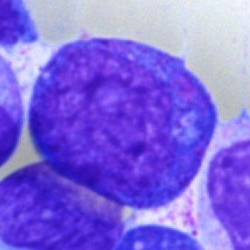

Classification = promyelocyte.